May-Grünwald-Giemsa stain; bone marrow smear
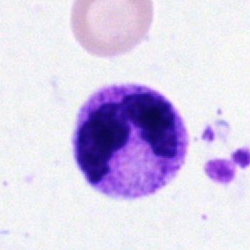 Classification: polymorphonuclear neutrophil.